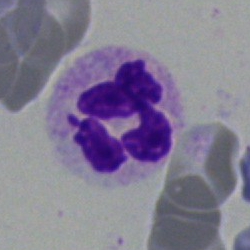Impression → neutrophil (segmented).